Pappenheim-stained · bone marrow aspirate smear.
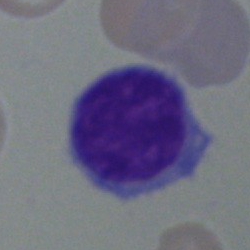
A lymphocyte.